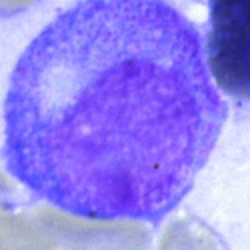

A promyelocyte.